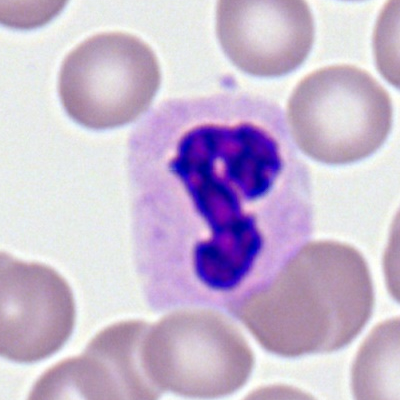
Cell at the center identified as a neutrophil (segmented).